Peripheral blood smear:
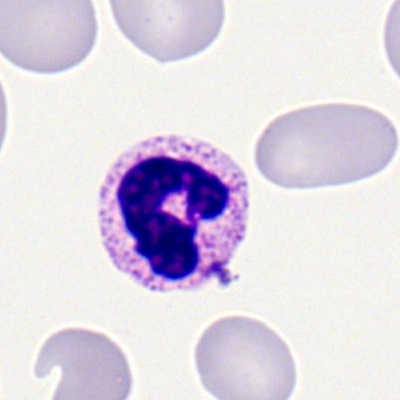
Morphological class — neutrophil (segmented).